Field centered on one cell · bone marrow smear: 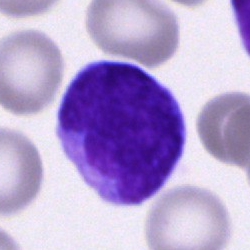

Specimen: bone marrow smear.
Cell type: lymphocyte.
Lineage: lymphoid.